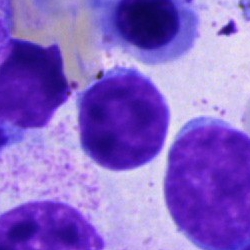 The morphological class is lymphocyte.